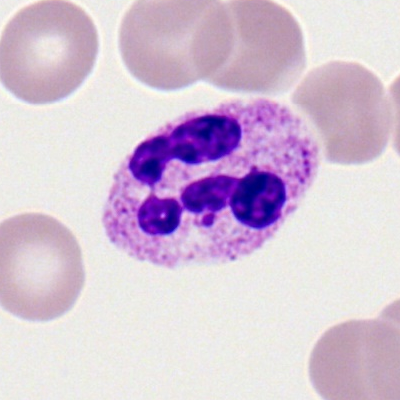Morphological class = segmented neutrophil.